May-Grünwald-Giemsa/Pappenheim stain. Bone marrow smear. Field centered on one cell: 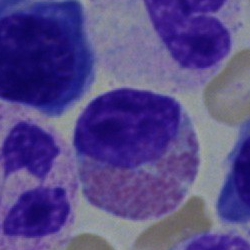 An eosinophilic granulocyte.